Bone marrow aspirate smear:
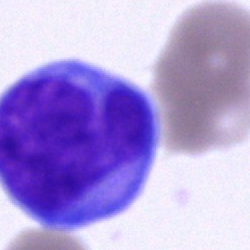
Q: What is shown here?
A: Blast cell.